Bone marrow aspirate smear: 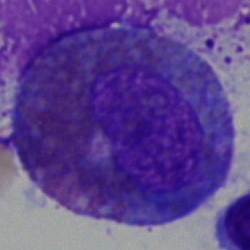
Q: Which cell type is shown here?
A: An eosinophilic granulocyte.